May-Grünwald-Giemsa stain · bone marrow smear: 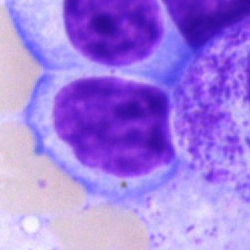

Q: What type of cell is this?
A: Lymphocyte.